May-Grünwald-Giemsa stain. Bone marrow aspirate smear. 250×250 px.
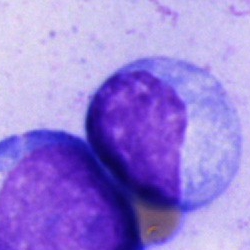

Cell — blast cell.